Peripheral blood film.
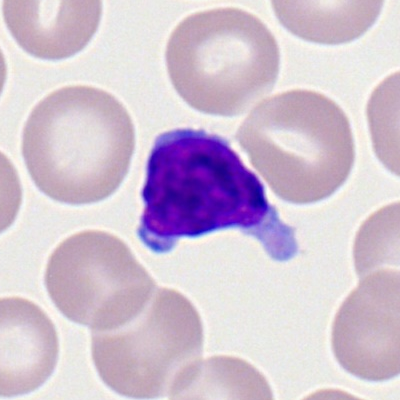Q: What is shown here?
A: Typical lymphocyte.